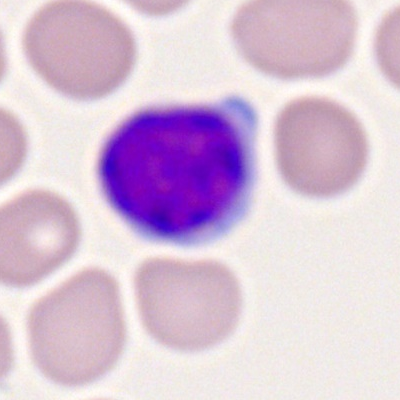

A lymphocyte on a peripheral blood smear.